Field centered on one cell; bone marrow smear.
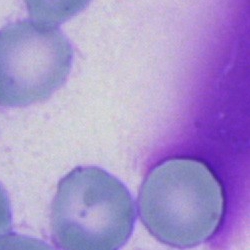
Artifact.